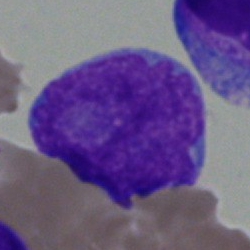 Bone marrow smear showing a blast.